Peripheral blood film:
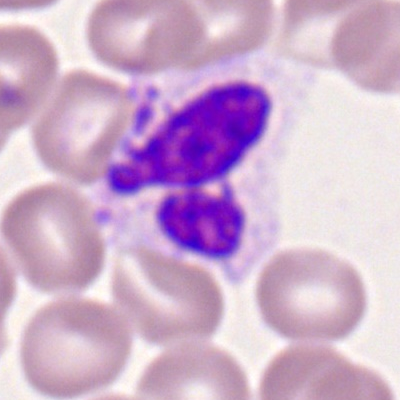 A segmented neutrophil.